40× objective, oil immersion · bone marrow smear
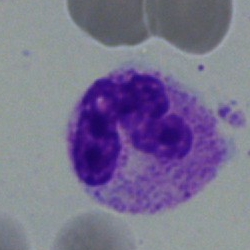
Specimen: bone marrow smear.
Cell type: segmented neutrophil.